Bone marrow aspirate smear:
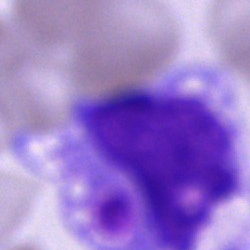 Morphological class = monocyte.